Bone marrow aspirate smear:
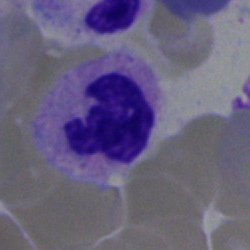

Morphology → neutrophil (segmented).